Bone marrow smear. Brightfield microscopy, 40× oil immersion:
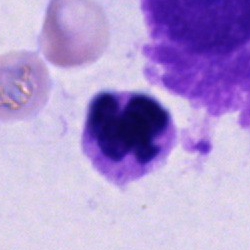

Cell — polymorphonuclear neutrophil.